Bone marrow smear: 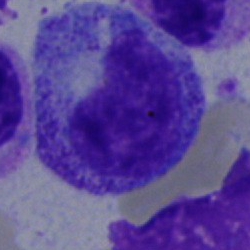
Classification — progranulocyte.